Bone marrow smear. Single-cell crop. 250 by 250 pixels:
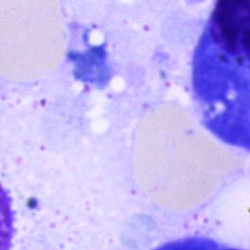
Cell = artifact.